Bone marrow aspirate smear:
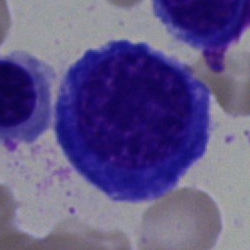 Nucleated red blood cell.